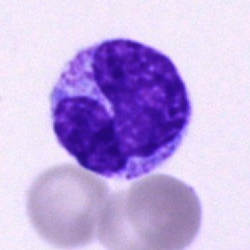

Q: What is shown here?
A: It is an artefact.